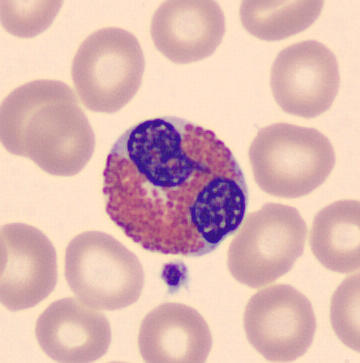
Acquisition: 360×363 px. Cell of interest centered in the field. Peripheral blood smear. Morphology — eosinophil.